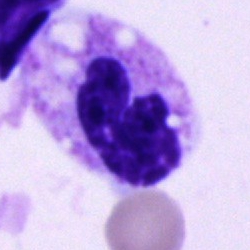The cell shown is a segmented neutrophil.